Bone marrow smear; single-cell crop: 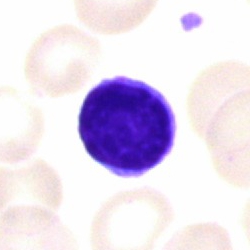A lymphocyte.